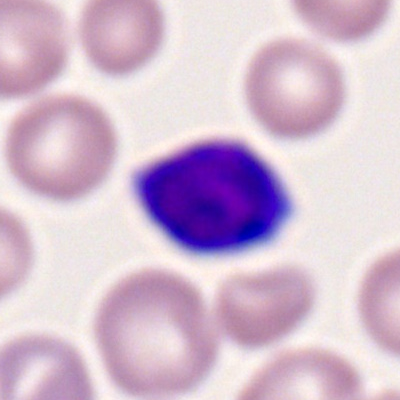

Impression → typical lymphocyte.